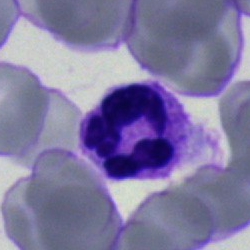 Morphology → polymorphonuclear neutrophil.